Bone marrow smear.
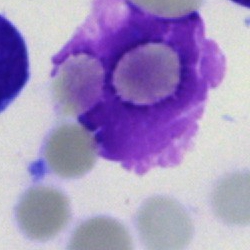Showing an artifact.